Bone marrow aspirate smear.
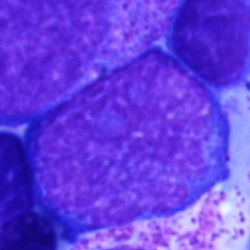
Morphology consistent with a proerythroblast.